Pappenheim-stained · brightfield microscopy, 40× oil immersion · bone marrow smear.
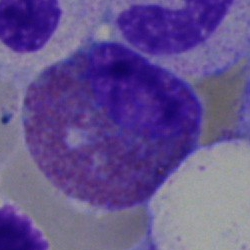 Morphology consistent with an eosinophilic granulocyte.